Bone marrow aspirate smear: 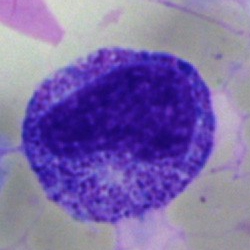

{"cell_type": "promyelocyte", "lineage": "myeloid"}